Bone marrow aspirate smear. May-Grünwald-Giemsa stain. Field centered on one cell.
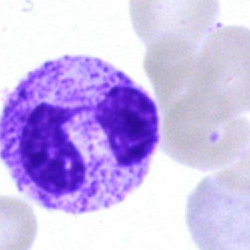Morphological class — neutrophil (segmented).